Cell of interest centered in the field · 250 by 250 pixels · bone marrow smear: 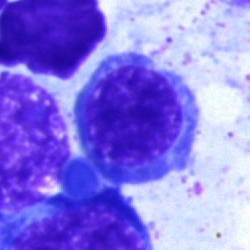
Normoblast.